Bone marrow aspirate smear; 40× objective, oil immersion; 250 by 250 pixels:
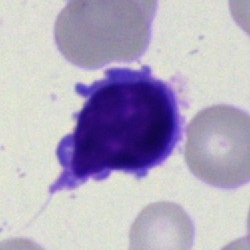

The cell is lymphocyte.